Bone marrow aspirate smear
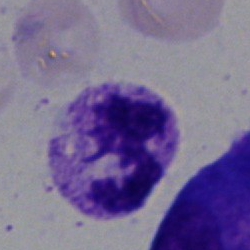
Cell at the center identified as a neutrophil (segmented).